Bone marrow aspirate smear: 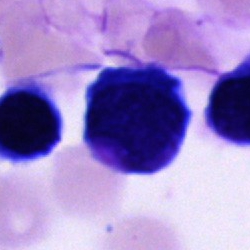 Q: What is the morphological classification of this cell?
A: It is an unidentifiable cell.